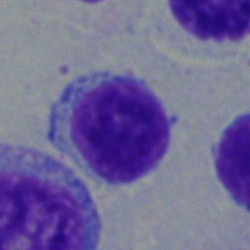

Specimen: bone marrow aspirate smear.
Cell type: lymphocyte.